Brightfield, 40× oil-immersion objective; bone marrow smear
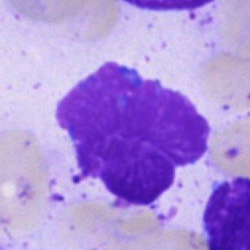An artifact.